Bone marrow aspirate smear: 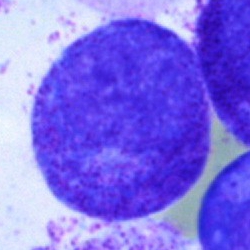

Cell type: promyelocyte.